Bone marrow aspirate smear — 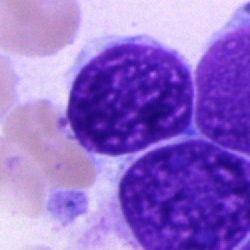

Q: What type of cell is this?
A: This is an unidentifiable cell.